Bone marrow aspirate smear. Single-cell crop. Brightfield, 40× oil-immersion objective:
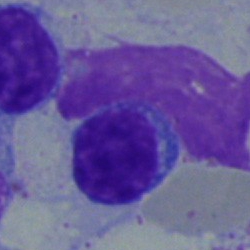
The cell shown is a lymphocyte.